Bone marrow smear
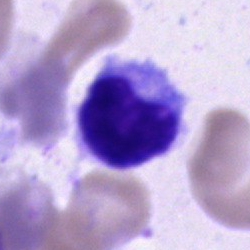Specimen: bone marrow aspirate smear.
Cell: lymphocyte.
Lineage: lymphoid.